CellaVision DM96 digital cell image · peripheral blood film · MGG stain.
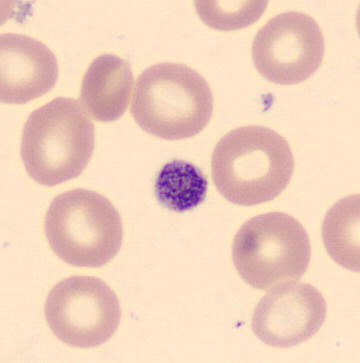

Showing a thrombocyte.